40× oil immersion · bone marrow smear.
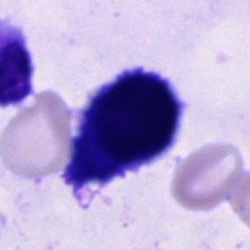 Q: Which cell type is shown here?
A: An unidentifiable cell.